250 by 250 pixels · bone marrow smear
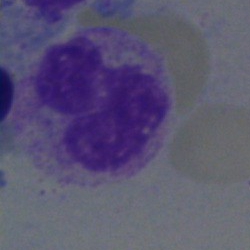 Band-form neutrophil.